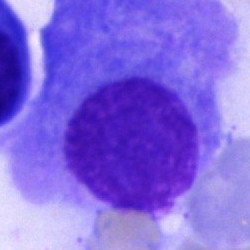
Q: What cell is this?
A: This is a plasma cell.